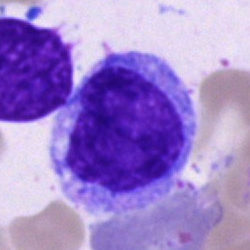Q: Identify the cell.
A: Monocyte.